Bone marrow aspirate smear; field centered on one cell
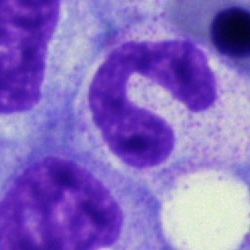 {"cell_type": "stab cell", "lineage": "myeloid"}